Bone marrow smear — 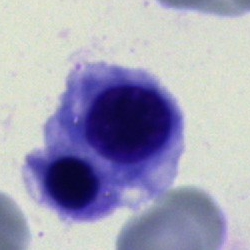 Cell type — nucleated red cell.